Bone marrow aspirate smear
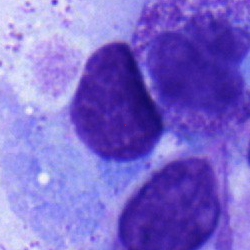Morphology — plasmacyte.